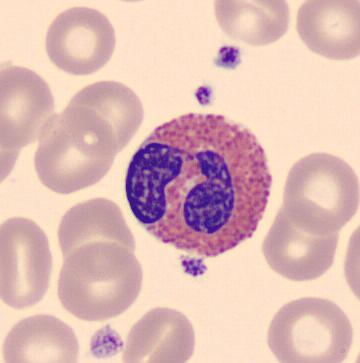 Specimen: peripheral blood film.
Morphological class: eosinophil.
Lineage: myeloid.